Bone marrow aspirate smear. 250×250 px:
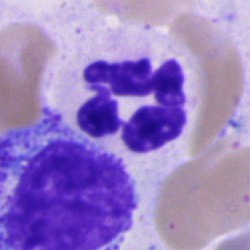Q: What is the morphological classification of this cell?
A: Polymorphonuclear neutrophil.